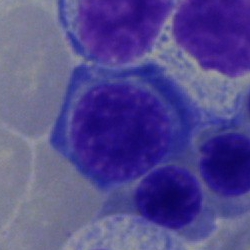A normoblast.